40× oil immersion; Pappenheim-stained; bone marrow smear.
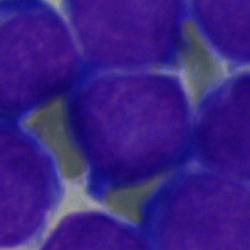Specimen: bone marrow aspirate smear.
Classification: blast.